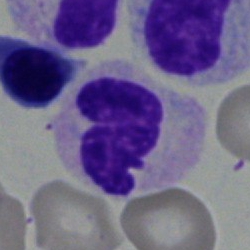
Q: Identify the cell.
A: A stab cell.